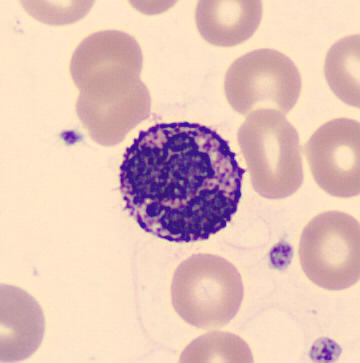 Acquisition: Peripheral blood smear; field centered on one cell; imaged on a CellaVision DM96 analyser.
Morphological class = basophilic granulocyte.